Bone marrow smear:
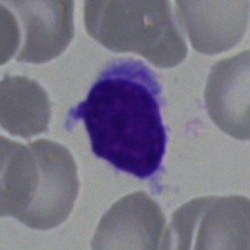
Specimen: bone marrow aspirate smear.
Morphological class: lymphocyte.
Lineage: lymphoid.